Field centered on one cell. May-Grünwald-Giemsa/Pappenheim stain. Bone marrow smear.
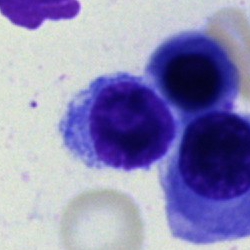
Q: What is shown here?
A: Lymphocyte.